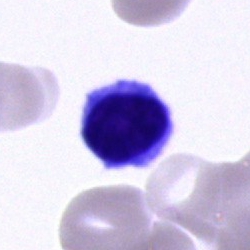

Q: Identify the cell.
A: It is a lymphocyte.